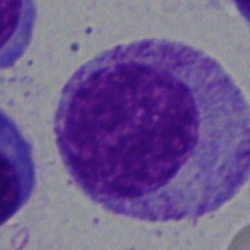 Q: Identify the cell.
A: It is a myelocyte.